Bone marrow smear: 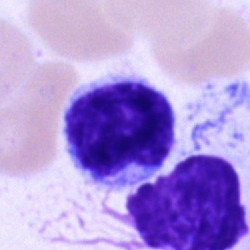

A lymphocyte.